40× objective, oil immersion. Bone marrow aspirate smear:
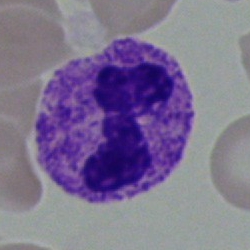
The cell shown is a segmented neutrophil.